Bone marrow smear — 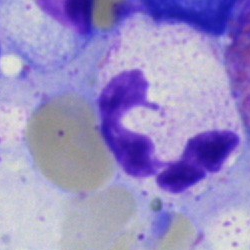

Segmented neutrophil.